Bone marrow aspirate smear; field centered on one cell; MGG-stained — 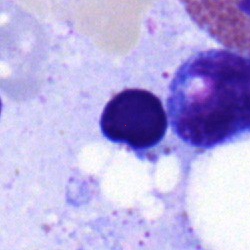 Q: What is shown here?
A: This is a normoblast.